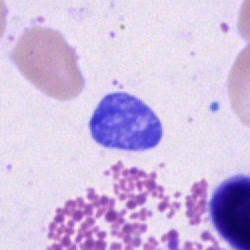 Cell at the center identified as an artifact.